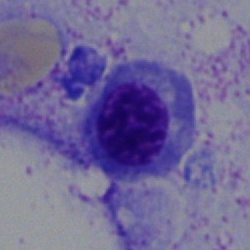

Specimen: bone marrow aspirate smear.
Cell: nucleated red cell.